Image size 250×250 · bone marrow aspirate smear · brightfield microscopy, 40× oil immersion.
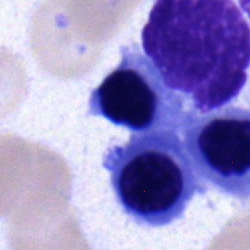
Erythroblast.